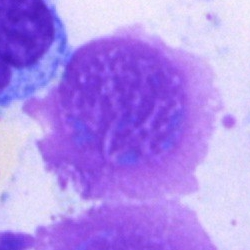
Morphological class = artifact.